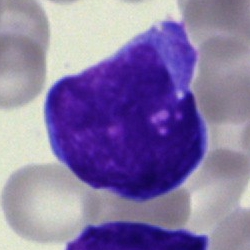

Cell — blast cell.